Bone marrow aspirate smear:
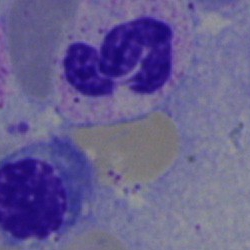

Specimen: bone marrow smear.
Morphological class: neutrophil (segmented).